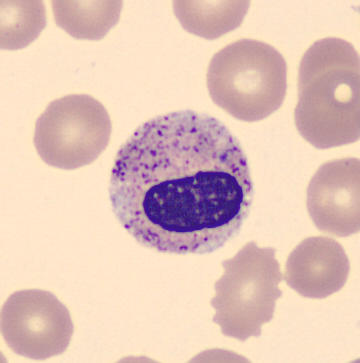

Preparation: 360×363. Peripheral blood film.

Showing a metamyelocyte.